Bone marrow aspirate smear: 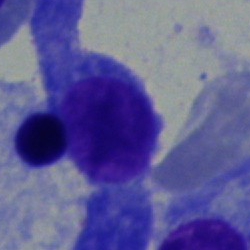

Cell — erythroblast.